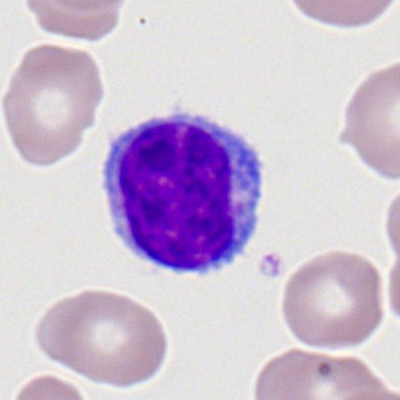
Q: What cell is this?
A: This is a typical lymphocyte.